May-Grünwald-Giemsa/Pappenheim stain. Image size 250×250. Bone marrow smear — 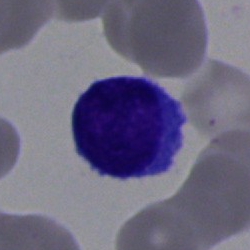
The cell shown is a lymphocyte.